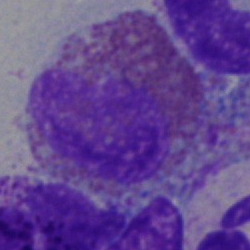Bone marrow smear showing an eosinophil.